Bone marrow smear — 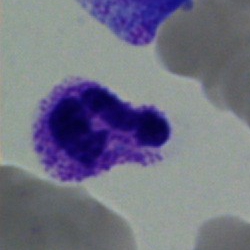Specimen: bone marrow smear.
Classification: neutrophil (segmented).
Lineage: myeloid.